250×250. Bone marrow aspirate smear.
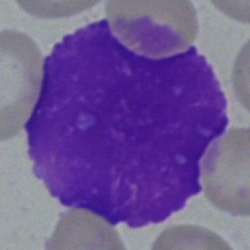

Cell type = artefact.